250 by 250 pixels · MGG-stained · bone marrow smear — 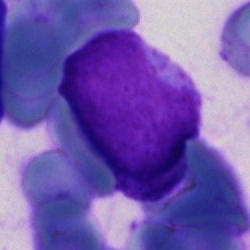

Morphology consistent with a blast.